Peripheral blood smear. M8 digital microscope (Precipoint), 100× oil immersion. Single-cell crop:
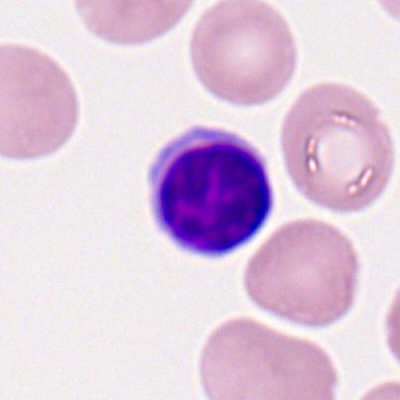
A lymphocyte.